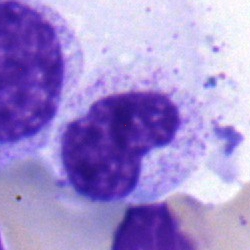 Q: What is shown here?
A: It is a metamyelocyte.